Cropped around one cell. Bone marrow smear — 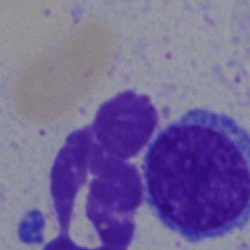The classification is lymphocyte.